Peripheral blood film:
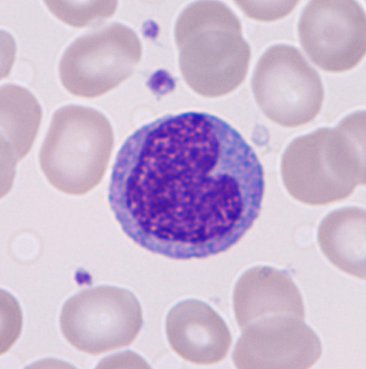
Identified as a monocyte.